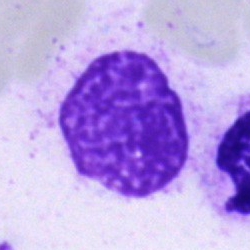 Bone marrow smear showing an artifact.